Bone marrow smear: 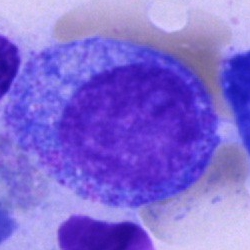 Classification = progranulocyte.